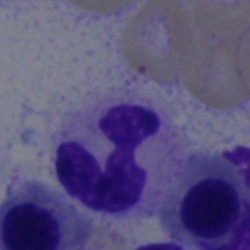A neutrophil (segmented).